Bone marrow aspirate smear:
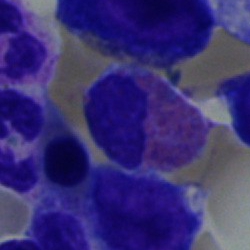 {"cell_type": "eosinophil"}